Bone marrow smear: 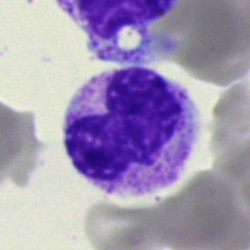

The morphological class is band neutrophil.